Peripheral blood film. Romanowsky-stained:
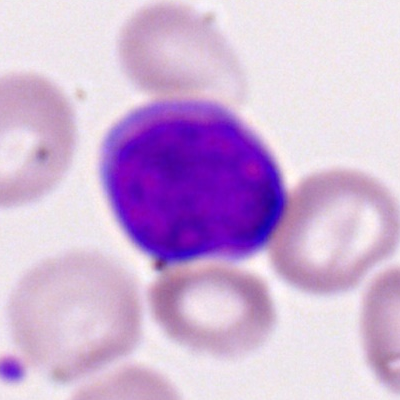 Specimen: peripheral blood film.
Classification: myeloblast.